Cropped around one cell. Image size 250×250. Bone marrow smear.
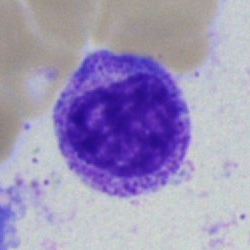

Q: What is shown here?
A: This is a myelocyte.